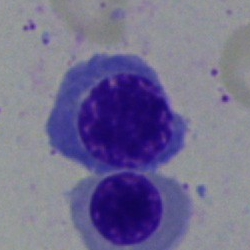

Q: What cell is this?
A: It is a nucleated red cell.